Bone marrow aspirate smear · brightfield, 40× oil-immersion objective · May-Grünwald-Giemsa/Pappenheim stain:
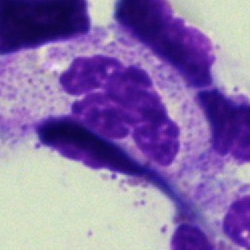

Impression → polymorphonuclear neutrophil.